Bone marrow smear — 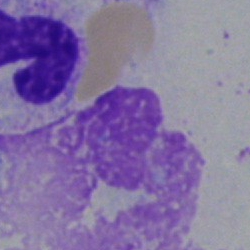
Classification = artefact.